Image size 250×250; bone marrow aspirate smear; brightfield, 40× oil-immersion objective: 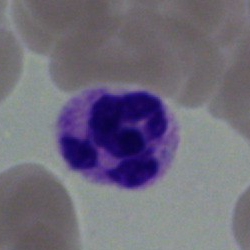Cell at the center identified as a segmented neutrophil.